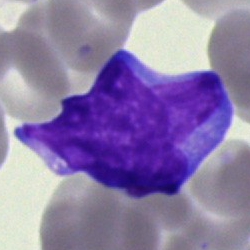

Q: Which cell type is shown here?
A: This is a blast.